Bone marrow aspirate smear — 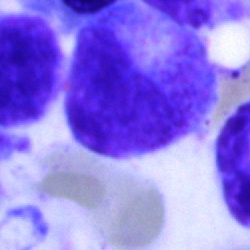 Impression → progranulocyte.